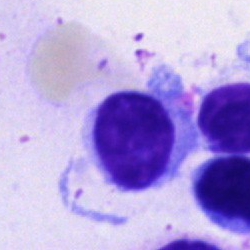Morphology → lymphocyte.